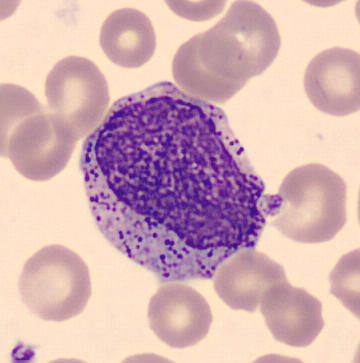 A progranulocyte. Acquisition: Peripheral blood film · May Grünwald-Giemsa stain.